40× oil immersion; bone marrow aspirate smear — 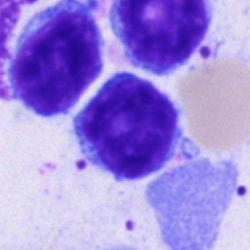
Morphological class: lymphocyte.